Bone marrow smear
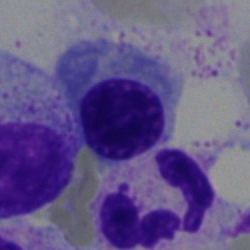

Cell at the center identified as an erythroblast.